MGG-stained · bone marrow aspirate smear · 250 by 250 pixels — 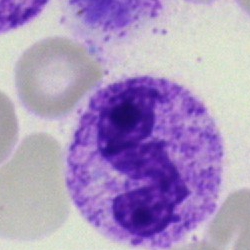Q: What cell is this?
A: It is a neutrophil (segmented).